May-Grünwald-Giemsa/Pappenheim stain. Bone marrow smear. Cropped around one cell
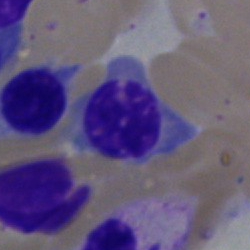
Erythroblast.